Pappenheim-stained · bone marrow aspirate smear.
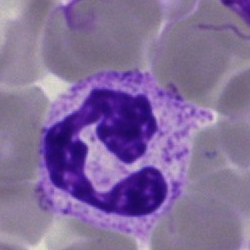

A segmented neutrophil.